Brightfield microscopy, 40× oil immersion; bone marrow aspirate smear; field centered on one cell.
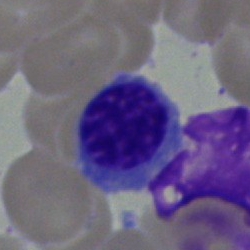
Cell: nucleated red blood cell.